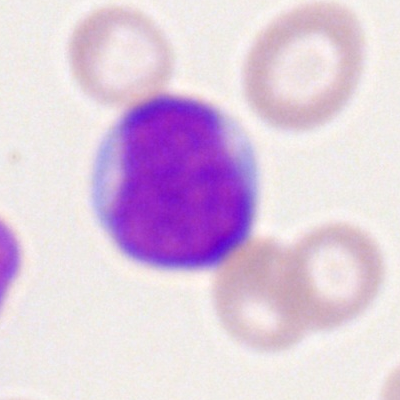

Cell — myeloid blast.